Bone marrow aspirate smear. 250 by 250 pixels
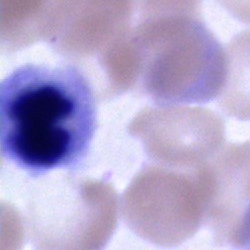 Morphology consistent with an unidentifiable cell.